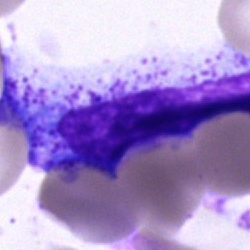 Morphology → progranulocyte.